Bone marrow aspirate smear; 250×250:
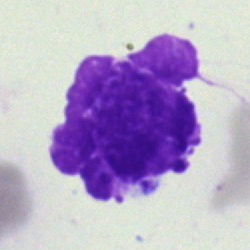Impression → artefact.